Peripheral blood film. Cropped around one cell
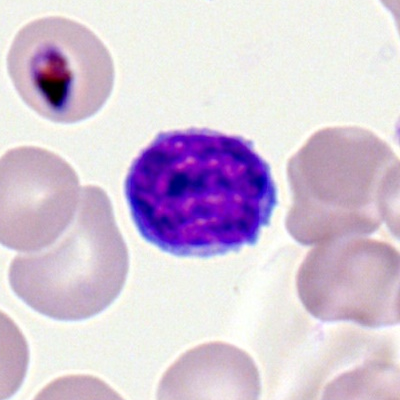 Showing a lymphocyte.